Bone marrow aspirate smear.
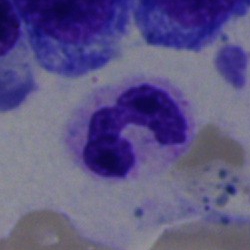

The cell shown is a segmented neutrophil.